40× oil immersion · bone marrow aspirate smear · 250 by 250 pixels — 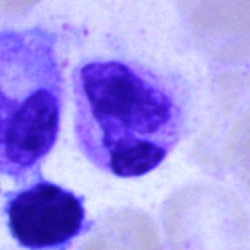 Classification: polymorphonuclear neutrophil.